Bone marrow aspirate smear:
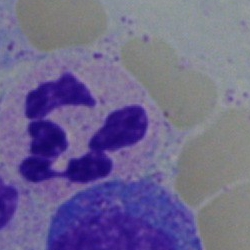The cell type is segmented neutrophil.